Bone marrow aspirate smear:
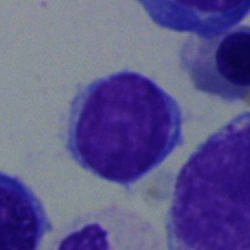 Q: What is the morphological classification of this cell?
A: A lymphocyte.